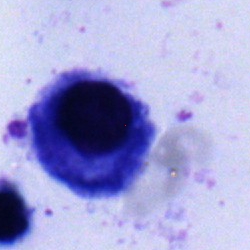
Single-cell crop from a bone marrow smear: plasma cell.